Bone marrow smear:
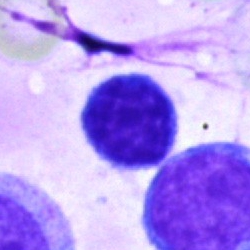
Q: Which cell type is shown here?
A: A lymphocyte.